May-Grünwald-Giemsa stain. Image size 250×250. Bone marrow smear: 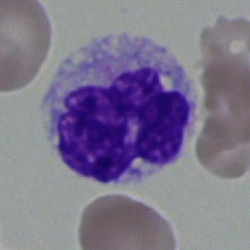 Q: What type of cell is this?
A: Monocyte.